Bone marrow smear. 250×250. 40× objective, oil immersion — 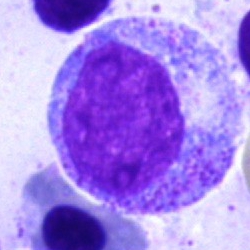 Morphology consistent with a progranulocyte.